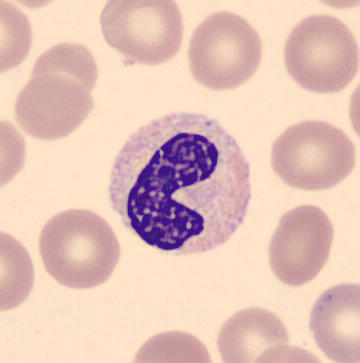A band neutrophil.